250×250. Bone marrow aspirate smear:
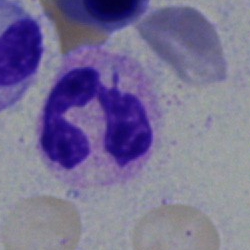Morphology → segmented neutrophil.